Bone marrow smear:
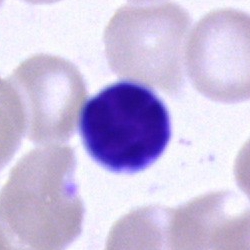Showing a lymphocyte.